Bone marrow smear
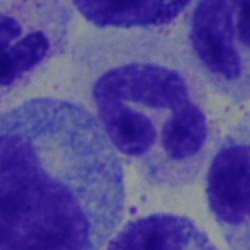 Showing a segmented neutrophil.